Bone marrow smear · 250×250 · 40× objective, oil immersion.
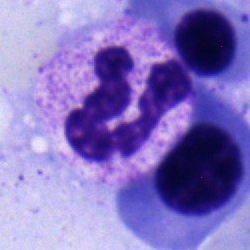
Q: What is the morphological classification of this cell?
A: Polymorphonuclear neutrophil.